MGG-stained · bone marrow aspirate smear · cell of interest centered in the field.
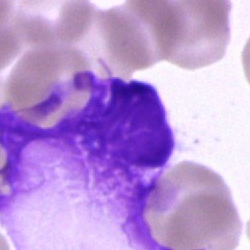

Specimen: bone marrow aspirate smear.
Cell: artefact.